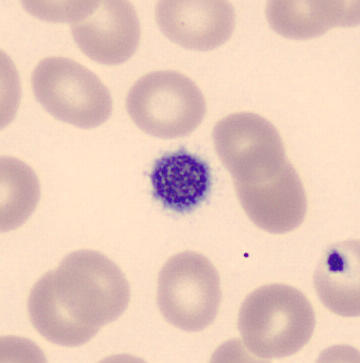 Showing a platelet.
Preparation: Peripheral blood film.